Bone marrow aspirate smear: 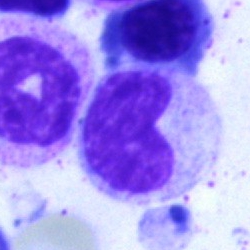
Classification = band-form neutrophil.